Bone marrow smear · MGG-stained: 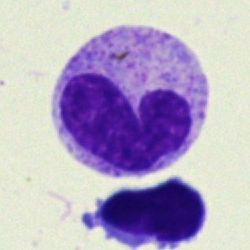

Q: What cell is this?
A: Band-form neutrophil.